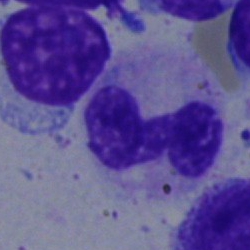

Bone marrow aspirate smear, cell at the center — segmented neutrophil.